Bone marrow smear; cell of interest centered in the field; Pappenheim-stained.
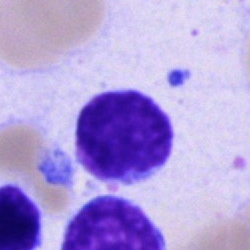

{"cell_type": "lymphocyte"}